40× oil immersion. Bone marrow aspirate smear — 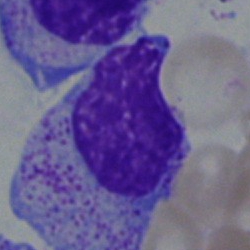
Impression → myelocyte.